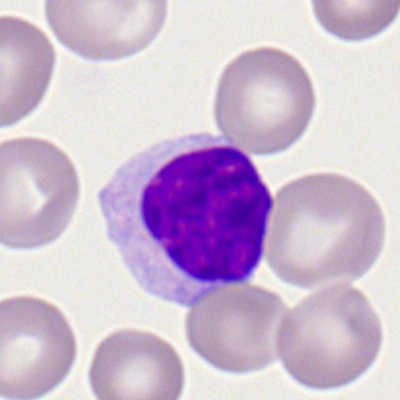

Cell = lymphocyte.